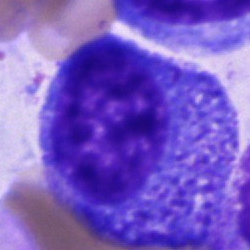

The cell is progranulocyte.